Bone marrow smear.
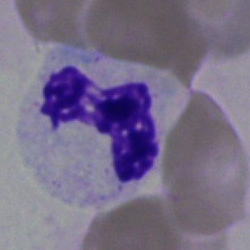

Classification = neutrophil (segmented).